Bone marrow aspirate smear: 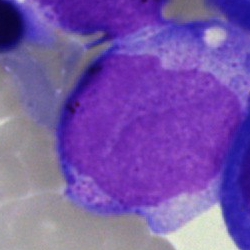Impression — blast.